Bone marrow smear; cropped around one cell:
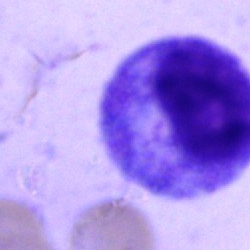

The cell type is promyelocyte.